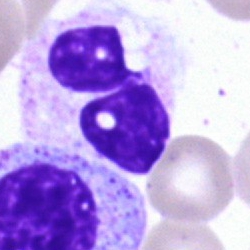

Morphology — polymorphonuclear neutrophil.